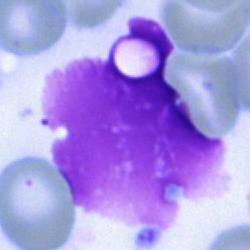Specimen: bone marrow aspirate smear.
Cell: artifact.